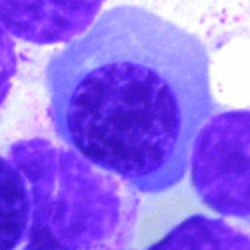
Specimen: bone marrow aspirate smear.
Morphological class: nucleated red blood cell.